Bone marrow smear
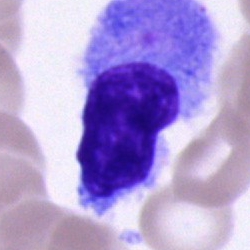
Q: What is the morphological classification of this cell?
A: Unidentifiable cell.